Peripheral blood smear
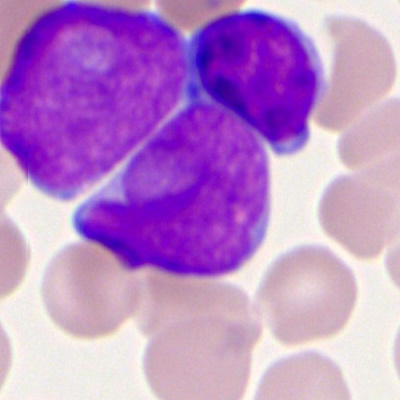A myeloid blast.